Bone marrow aspirate smear.
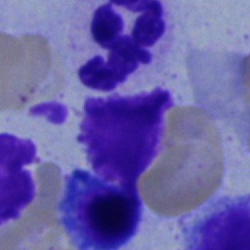 Cell at the center identified as a polymorphonuclear neutrophil.